Brightfield, 40× oil-immersion objective; bone marrow aspirate smear; Pappenheim-stained — 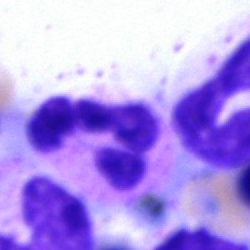A segmented neutrophil.